Bone marrow smear:
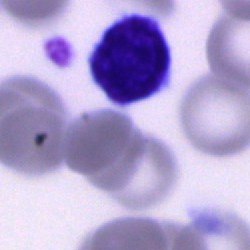 Classification = lymphocyte.